Bone marrow aspirate smear; 250×250 px:
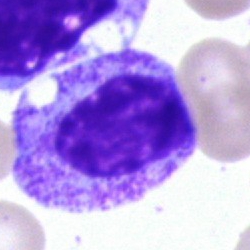

Cell type = myelocyte.